Brightfield, 40× oil-immersion objective. Bone marrow aspirate smear. May-Grünwald-Giemsa stain
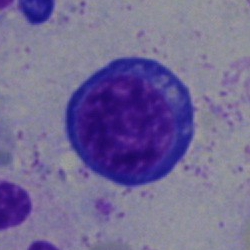Cell at the center identified as an erythroblast.